40× oil immersion. Bone marrow smear. Single-cell crop
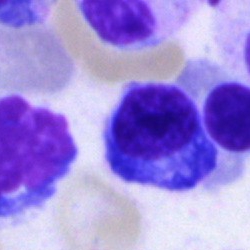

Plasmacyte.